Bone marrow smear: 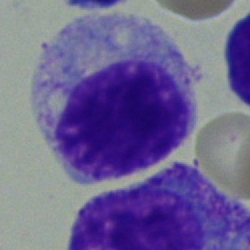
Q: Identify the cell.
A: This is a myelocyte.